Bone marrow smear — 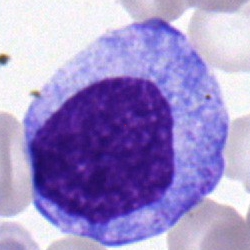

Q: What is the morphological classification of this cell?
A: It is a promyelocyte.